Pappenheim-stained · bone marrow smear · 250×250 px
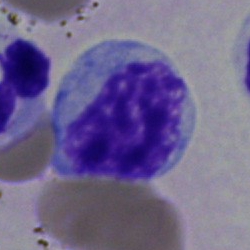
Q: What cell is this?
A: This is a myelocyte.